Bone marrow aspirate smear: 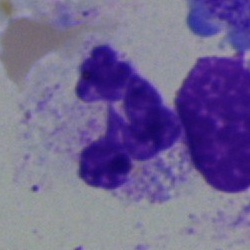 The cell is polymorphonuclear neutrophil.